Bone marrow aspirate smear:
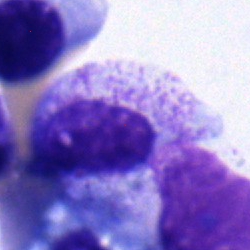

The morphological class is myelocyte.